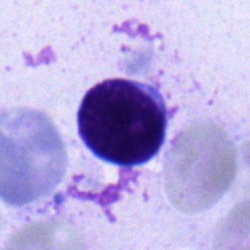 Q: What is the morphological classification of this cell?
A: It is a lymphocyte.